Bone marrow aspirate smear · field centered on one cell.
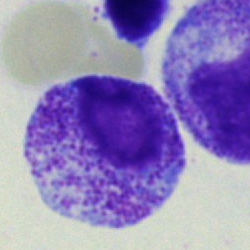

Specimen: bone marrow aspirate smear.
Morphological class: myelocyte.
Lineage: myeloid.